Brightfield, 40× oil-immersion objective · bone marrow smear:
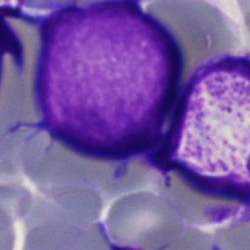 Impression — blast.